Bone marrow smear
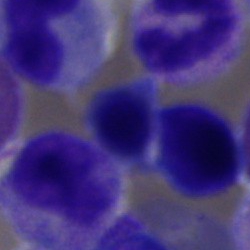
Q: What is the morphological classification of this cell?
A: This is a nucleated red cell.